Bone marrow aspirate smear
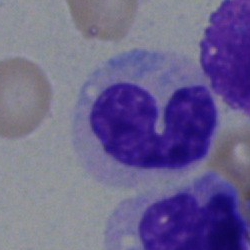 Cell type — band-form neutrophil.